Bone marrow smear.
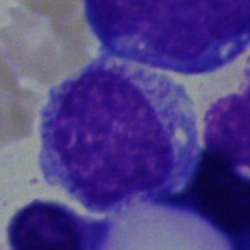
Cell: myelocyte.